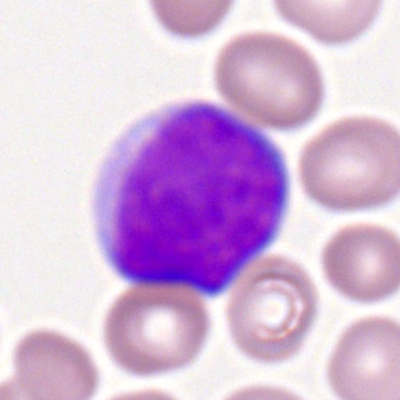 Cell — myeloid blast.